Bone marrow smear: 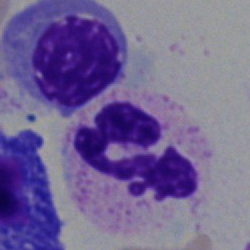Showing a neutrophil (segmented).